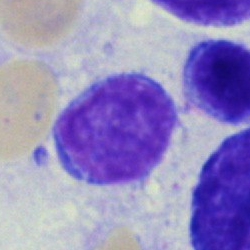 Specimen: bone marrow smear.
Morphological class: lymphocyte.
Lineage: lymphoid.